Bone marrow smear. 250 by 250 pixels
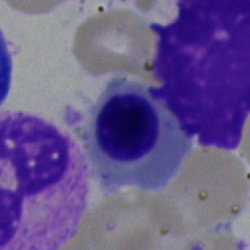

Showing a normoblast.